Pappenheim-stained. Bone marrow aspirate smear.
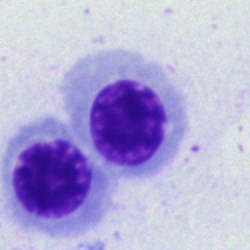 Showing a nucleated red blood cell.